Bone marrow aspirate smear: 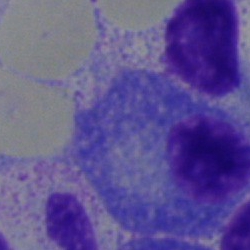

Showing a plasma cell.